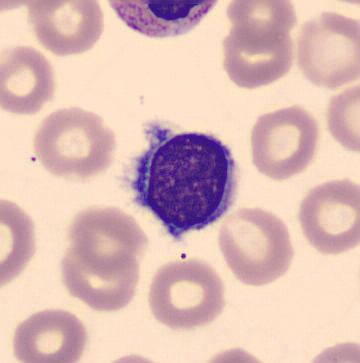

Specimen: peripheral blood film.
Cell type: lymphocyte.
Lineage: lymphoid.